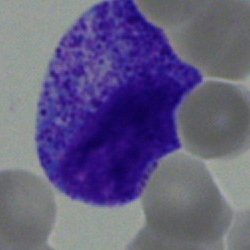Bone marrow smear showing a myelocyte.